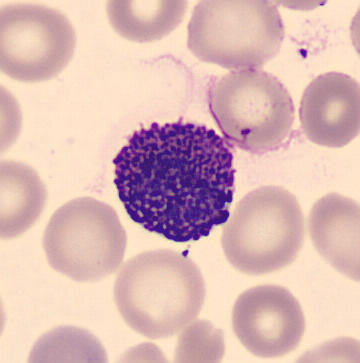
Peripheral blood smear.

Cell type: basophilic granulocyte.